Bone marrow smear.
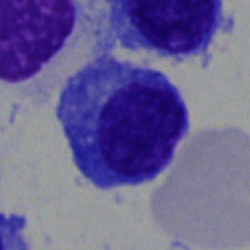
Impression — plasmacyte.